Image size 250×250; bone marrow smear.
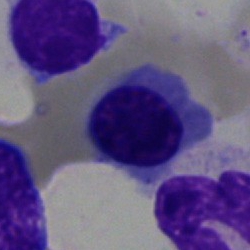Cell at the center identified as an erythroblast.